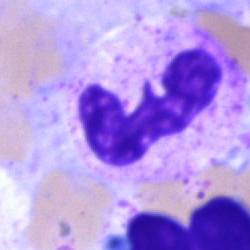

Morphological class: polymorphonuclear neutrophil.